Bone marrow smear. May-Grünwald-Giemsa/Pappenheim stain. 40× objective, oil immersion.
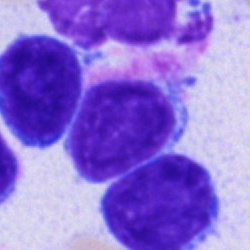 Showing a lymphocyte.